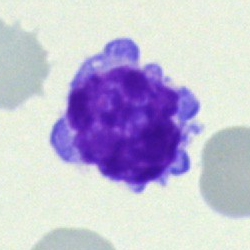 Morphology consistent with a lymphocyte.